Bone marrow smear:
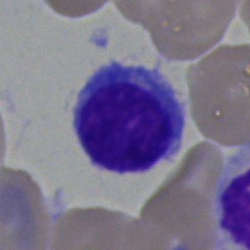Impression → plasma cell.